Bone marrow aspirate smear · cell of interest centered in the field: 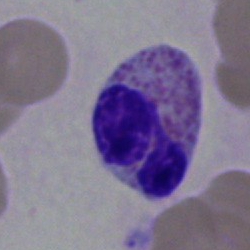Specimen: bone marrow aspirate smear.
Cell: eosinophilic granulocyte.
Lineage: myeloid.